Peripheral blood film: 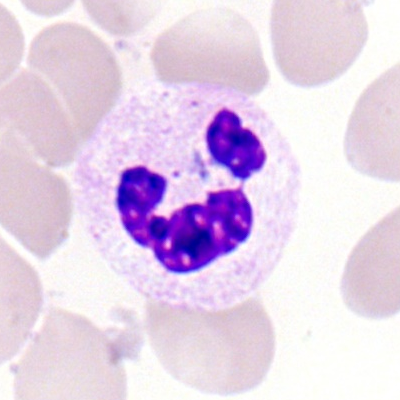

Specimen: peripheral blood film.
Classification: polymorphonuclear neutrophil.